Bone marrow smear; cropped around one cell
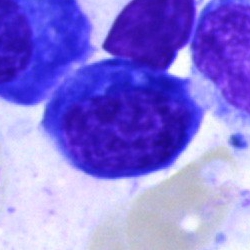 Q: What type of cell is this?
A: This is a nucleated red cell.